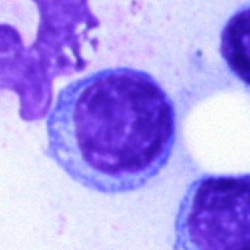 Specimen: bone marrow smear.
Classification: lymphocyte.
Lineage: lymphoid.